400×400 · peripheral blood smear · Romanowsky-type stain.
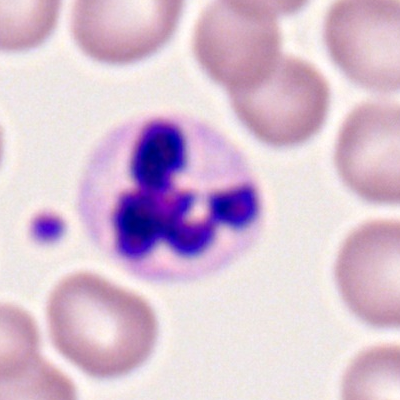

Q: What type of cell is this?
A: A segmented neutrophil.